40× objective, oil immersion; bone marrow aspirate smear; May-Grünwald-Giemsa/Pappenheim stain: 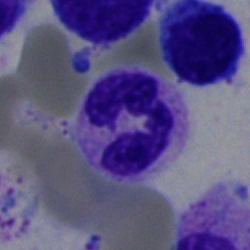Specimen: bone marrow smear.
Classification: polymorphonuclear neutrophil.
Lineage: myeloid.